Brightfield microscopy, 40× oil immersion; bone marrow aspirate smear.
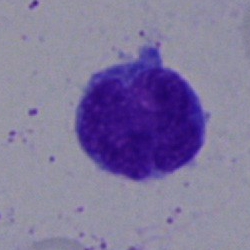

Cell type: lymphocyte.